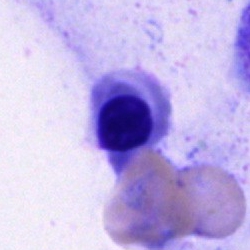 Cell: normoblast.